Bone marrow aspirate smear. Pappenheim-stained. 40× objective, oil immersion:
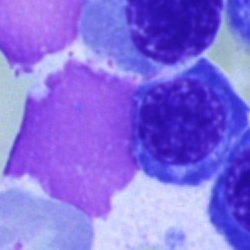Q: What is the morphological classification of this cell?
A: This is a nucleated red cell.